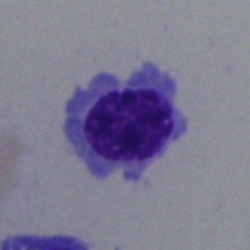Q: Identify the cell.
A: Erythroblast.